Peripheral blood film. Field centered on one cell.
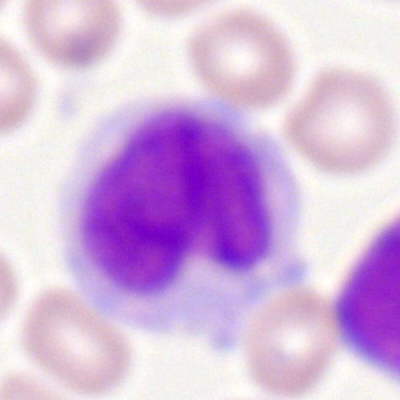 Monocyte.